Bone marrow aspirate smear: 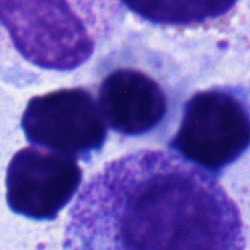 Showing a normoblast.